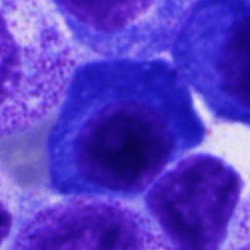

A plasmacyte on a bone marrow smear.